May-Grünwald-Giemsa stain; bone marrow aspirate smear:
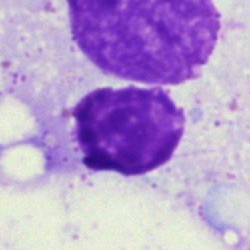
Artifact.